Bone marrow aspirate smear; 40× oil immersion; Pappenheim-stained
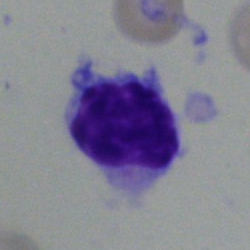
Morphology consistent with a hairy cell.